Bone marrow aspirate smear
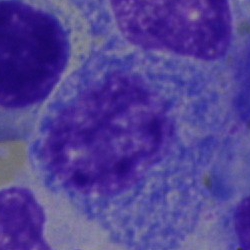 Morphology — promyelocyte.